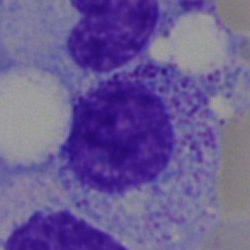

Single-cell crop from a bone marrow smear: myelocyte.